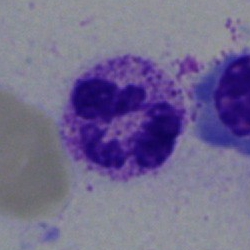 Specimen: bone marrow smear.
Morphological class: polymorphonuclear neutrophil.
Lineage: myeloid.